Field centered on one cell; peripheral blood film — 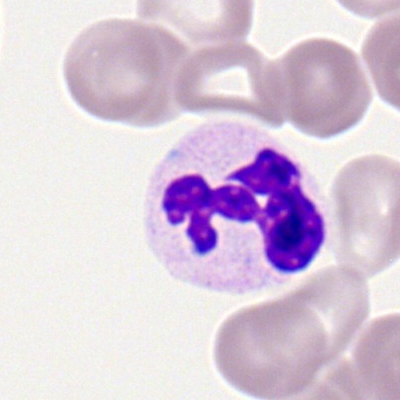
The cell type is polymorphonuclear neutrophil.